Bone marrow smear; Pappenheim-stained:
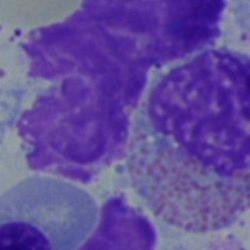 Impression — eosinophil.